Bone marrow smear: 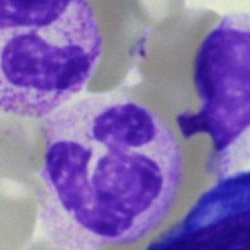Cell at the center identified as a neutrophil (segmented).